Field centered on one cell · bone marrow smear: 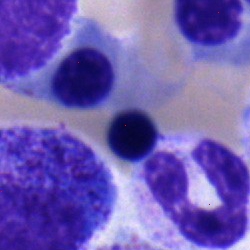 Morphological class = nucleated red cell.